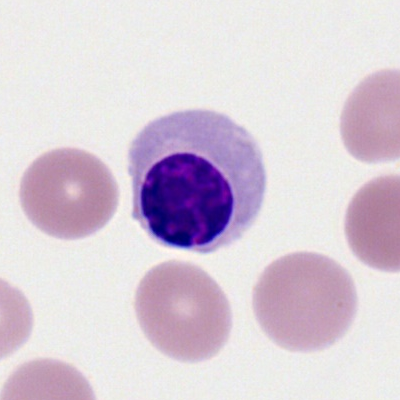 This is an erythroblast.